Bone marrow smear: 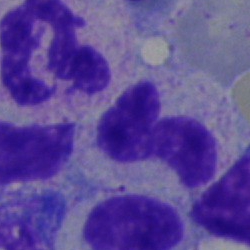
Cell at the center identified as a band neutrophil.